Image size 400×400. Peripheral blood film — 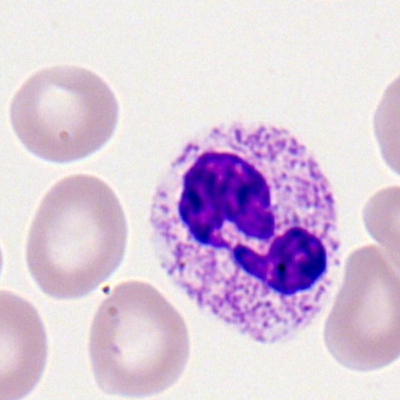
Morphology → segmented neutrophil.